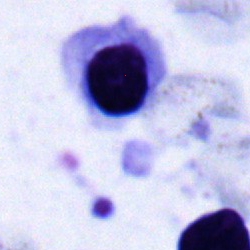

Specimen: bone marrow smear.
Morphological class: normoblast.
Lineage: erythroid.